Bone marrow aspirate smear
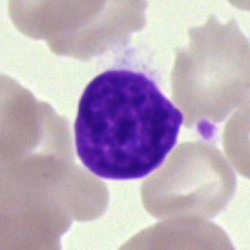 Q: What is shown here?
A: Artifact.